Peripheral blood film:
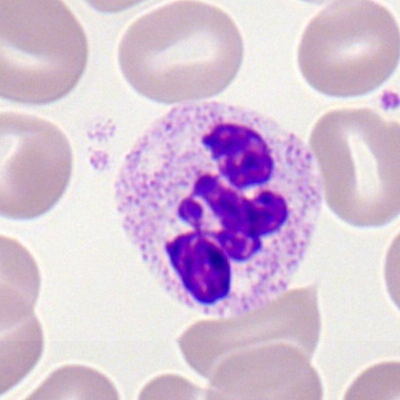Morphology consistent with a neutrophil (segmented).